Brightfield microscopy, 40× oil immersion · May-Grünwald-Giemsa stain · bone marrow aspirate smear: 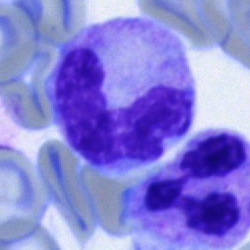

Cell at the center identified as a polymorphonuclear neutrophil.